40× oil immersion; field centered on one cell; bone marrow smear: 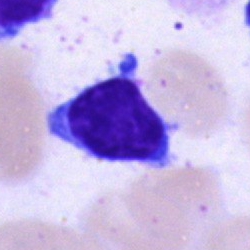

This is a lymphocyte.